Bone marrow aspirate smear.
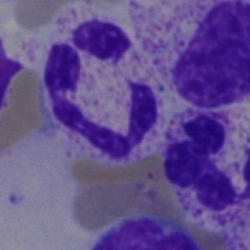
{"cell_type": "neutrophil (segmented)"}